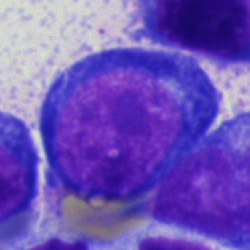
Morphological class = pronormoblast.